Bone marrow aspirate smear:
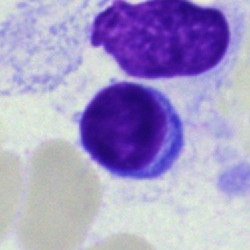This is a lymphocyte.